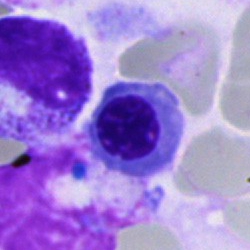

Cell = erythroblast.